Bone marrow aspirate smear. May-Grünwald-Giemsa stain — 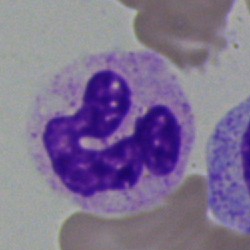
Specimen: bone marrow aspirate smear.
Cell type: neutrophil (segmented).
Lineage: myeloid.